Bone marrow smear: 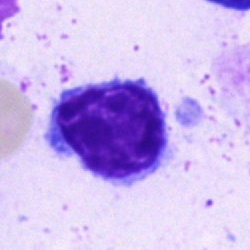

Cell = lymphocyte.